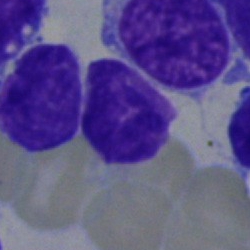 The cell type is blast.